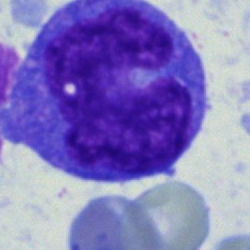 Cell type = monocyte.